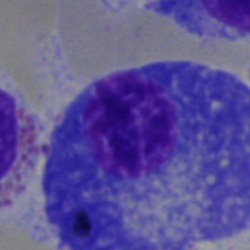Q: What is the morphological classification of this cell?
A: Plasmacyte.